Cell of interest centered in the field · bone marrow aspirate smear
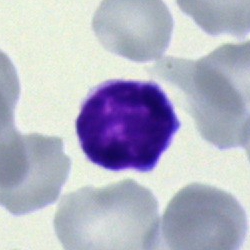 The cell shown is a lymphocyte.